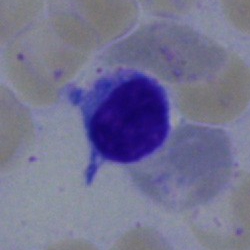 Q: What is shown here?
A: Lymphocyte.